Bone marrow smear · brightfield microscopy, 40× oil immersion · single-cell crop — 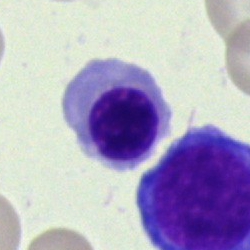
Cell type: nucleated red cell.